Cropped around one cell; bone marrow aspirate smear: 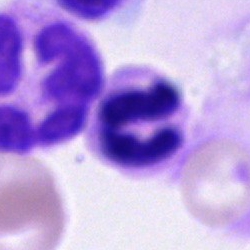 Polymorphonuclear neutrophil.